360 by 363 pixels; MGG-stained; peripheral blood smear
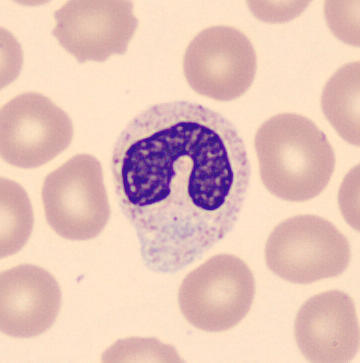Specimen: peripheral blood film.
Cell: stab cell.